Peripheral blood smear:
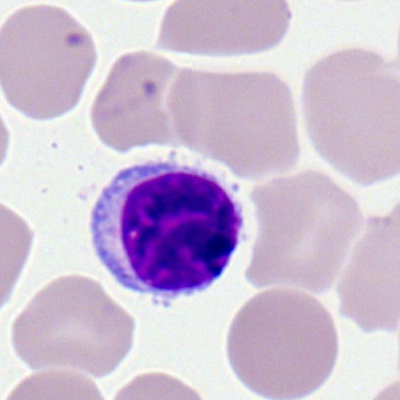 Classification: typical lymphocyte.